Peripheral blood film.
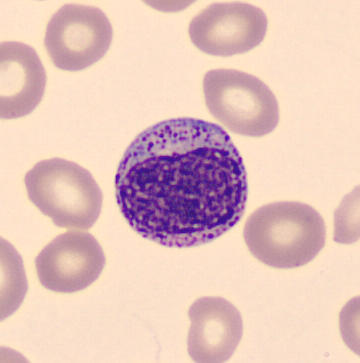Morphology consistent with a myelocyte.